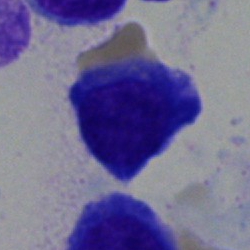 Morphological class — lymphocyte.